Field centered on one cell · bone marrow aspirate smear · MGG-stained:
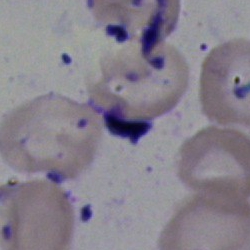The cell shown is an artifact.